Bone marrow aspirate smear. 40× oil immersion. Cropped around one cell — 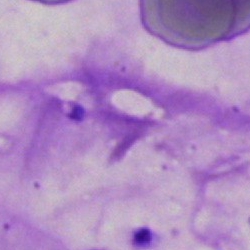 {"cell_type": "artifact"}